Bone marrow smear
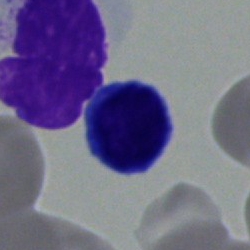
Impression — lymphocyte.